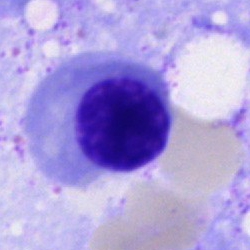

Cell type — nucleated red cell.